MGG-stained · bone marrow aspirate smear · cropped around one cell
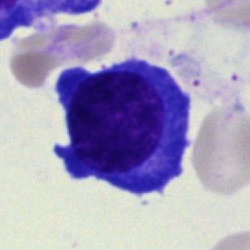

Plasma cell.